250×250. Bone marrow aspirate smear
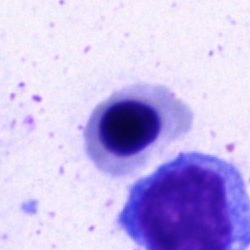
Q: What cell is this?
A: This is a nucleated red cell.